Bone marrow aspirate smear; 40× oil immersion: 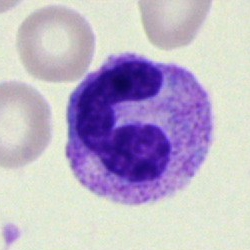
Q: What is the morphological classification of this cell?
A: This is a neutrophil (segmented).